May-Grünwald-Giemsa/Pappenheim stain; bone marrow smear:
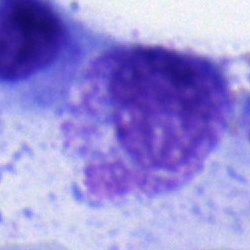 Q: What type of cell is this?
A: A myelocyte.